40× oil immersion. Bone marrow aspirate smear.
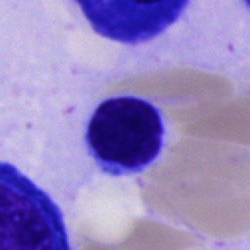
Q: Identify the cell.
A: A lymphocyte.